Bone marrow aspirate smear: 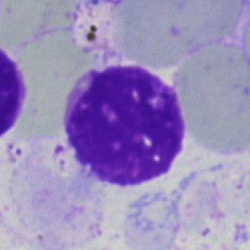 {"cell_type": "artifact"}